250×250 px · bone marrow smear · MGG-stained
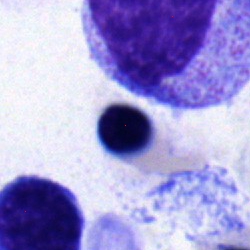Impression — nucleated red blood cell.